May-Grünwald-Giemsa stain. Bone marrow aspirate smear. 40× objective, oil immersion
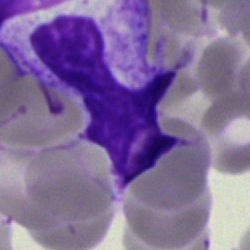Morphology consistent with an artifact.